Bone marrow smear · MGG-stained:
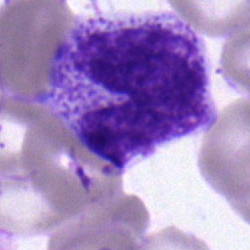

The classification is metamyelocyte.